Cropped around one cell. Bone marrow aspirate smear — 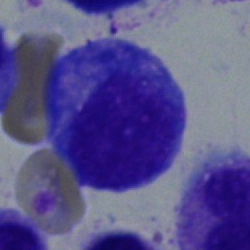 Q: What is the morphological classification of this cell?
A: Myelocyte.